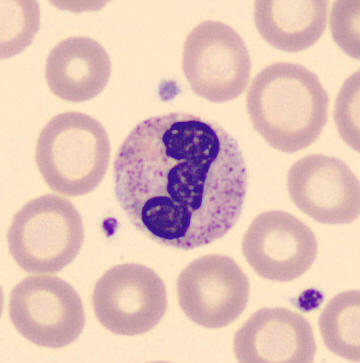

Impression → band-form neutrophil.

Image: Peripheral blood smear; MGG-stained.